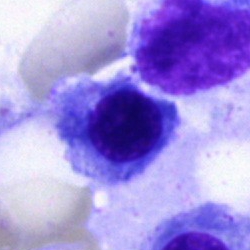Morphology — nucleated red blood cell.